Bone marrow aspirate smear; brightfield, 40× oil-immersion objective; 250×250:
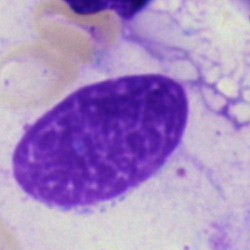 Cell at the center identified as an artifact.